Bone marrow aspirate smear · Pappenheim-stained
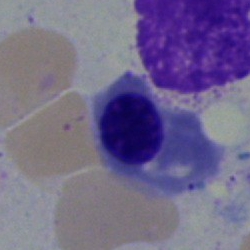 Q: Which cell type is shown here?
A: A nucleated red cell.